Bone marrow smear; 250 by 250 pixels; single-cell crop:
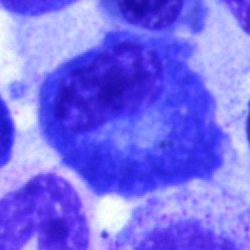
The cell type is plasmacyte.